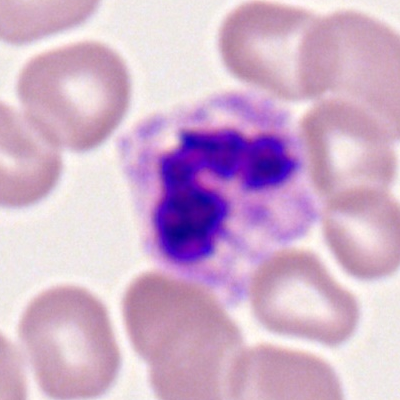
Single-cell crop from a peripheral blood smear: polymorphonuclear neutrophil.